Bone marrow smear. May-Grünwald-Giemsa/Pappenheim stain
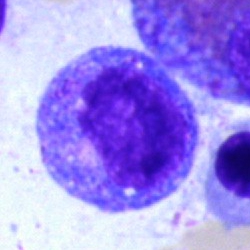
The cell type is progranulocyte.